Bone marrow smear:
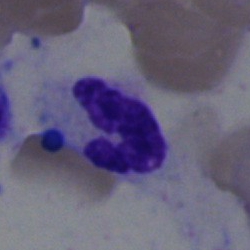

Impression — segmented neutrophil.